Bone marrow aspirate smear; image size 250×250
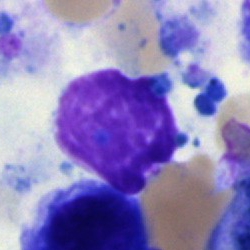

Specimen: bone marrow smear.
Cell: artifact.